Peripheral blood smear
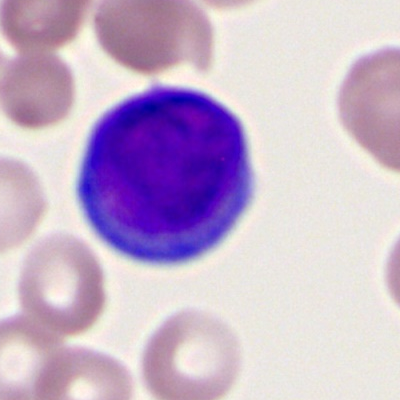Cell type: myeloblast.